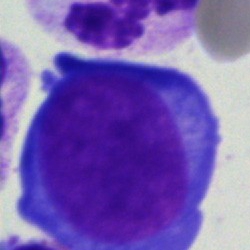
Single-cell crop from a bone marrow smear: pronormoblast.